Bone marrow aspirate smear
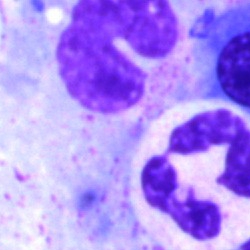Showing a polymorphonuclear neutrophil.